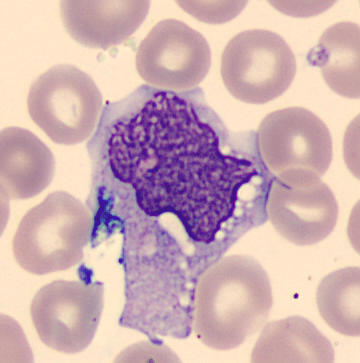 {"cell_type": "monocyte"}

Single-cell crop. 360×363 px. Peripheral blood smear.